Bone marrow aspirate smear.
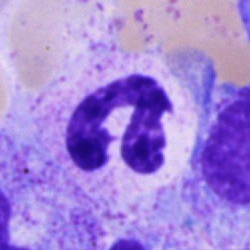

Specimen: bone marrow aspirate smear.
Morphological class: stab cell.